MGG-stained; bone marrow smear; brightfield microscopy, 40× oil immersion: 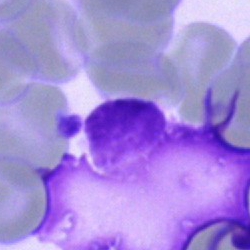

Artefact.